250×250 px. Bone marrow aspirate smear.
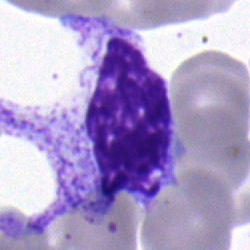Cell at the center identified as a myelocyte.